Field centered on one cell; May-Grünwald-Giemsa/Pappenheim stain; bone marrow aspirate smear.
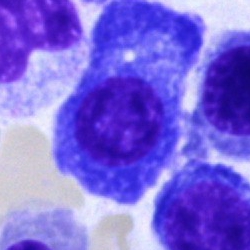

Plasma cell.